40× objective, oil immersion · May-Grünwald-Giemsa/Pappenheim stain · bone marrow smear:
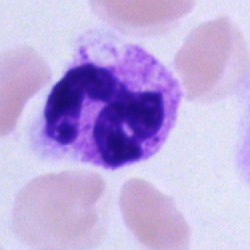
Cell = segmented neutrophil.